Single-cell crop · bone marrow smear.
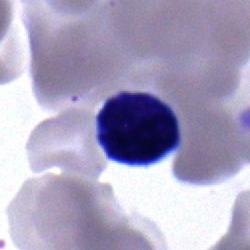 Lymphocyte.